40× objective, oil immersion · 250×250 px · bone marrow smear.
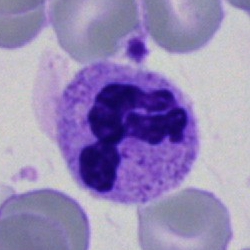 Neutrophil (segmented).